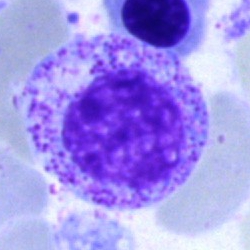

Morphology → myelocyte.